Bone marrow aspirate smear.
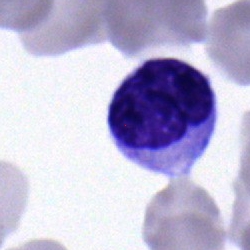
Specimen: bone marrow smear.
Cell type: lymphocyte.
Lineage: lymphoid.